Peripheral blood film: 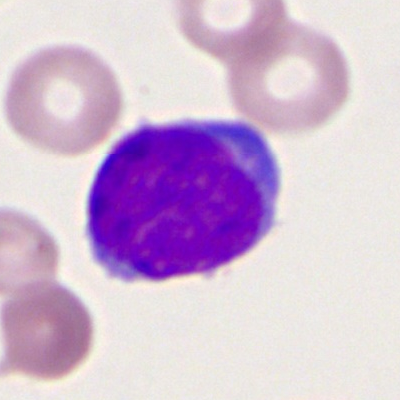

The cell is myeloid blast.